Bone marrow smear; single-cell crop.
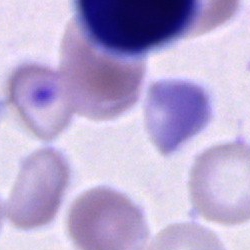

The cell is unidentifiable cell.